Bone marrow aspirate smear. May-Grünwald-Giemsa/Pappenheim stain — 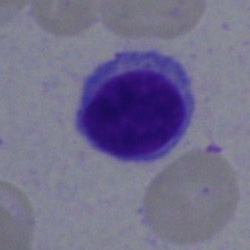{"cell_type": "lymphocyte"}